Bone marrow aspirate smear
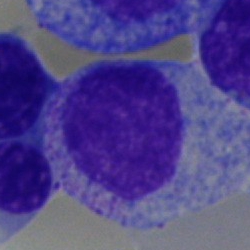The cell shown is a myelocyte.